Cell of interest centered in the field. Bone marrow aspirate smear:
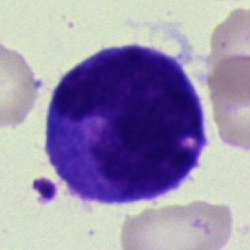Morphological class = monocyte.